Bone marrow aspirate smear
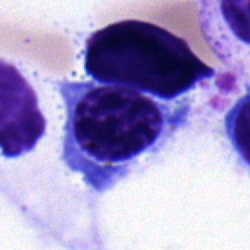
Morphology — erythroblast.